Bone marrow aspirate smear:
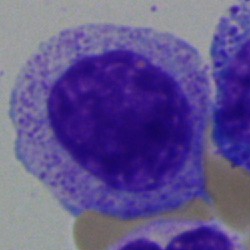 Cell type: myelocyte.